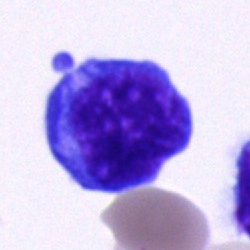

Q: What type of cell is this?
A: This is a blast.